Bone marrow aspirate smear. May-Grünwald-Giemsa/Pappenheim stain: 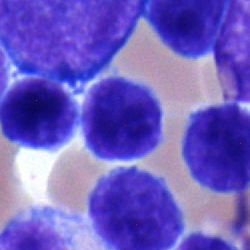Cell type: lymphocyte.